Bone marrow smear
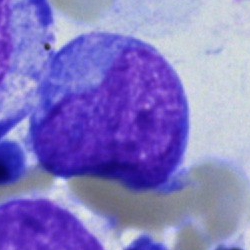

A blast.